Cell of interest centered in the field. Bone marrow aspirate smear:
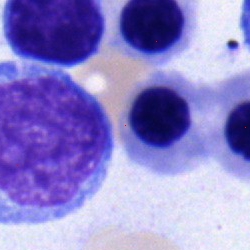 This is a nucleated red cell.